Pappenheim-stained. Bone marrow aspirate smear
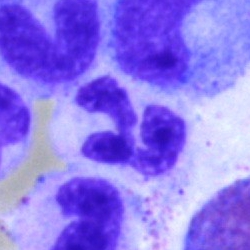

The cell shown is a polymorphonuclear neutrophil.